Bone marrow smear: 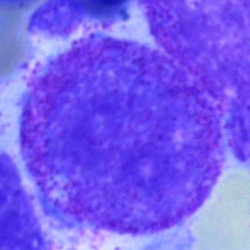

Morphology consistent with a progranulocyte.